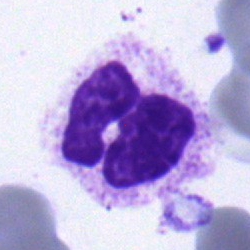 Specimen: bone marrow smear.
Cell type: polymorphonuclear neutrophil.
Lineage: myeloid.